Peripheral blood film — 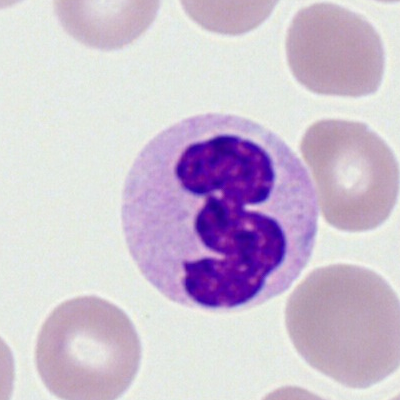{"cell_type": "segmented neutrophil", "lineage": "myeloid"}